Bone marrow smear · May-Grünwald-Giemsa stain: 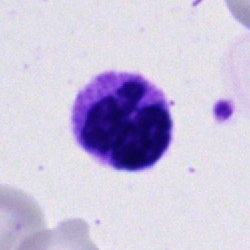

Morphological class — neutrophil (segmented).